Bone marrow aspirate smear:
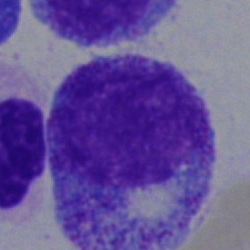Cell — progranulocyte.